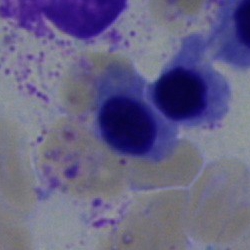 Classification = nucleated red cell.